Single-cell crop. Bone marrow aspirate smear: 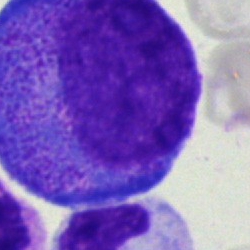Showing a promyelocyte.